Single-cell crop · bone marrow aspirate smear:
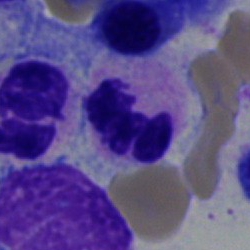 A polymorphonuclear neutrophil.